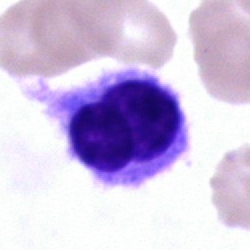

Specimen: bone marrow aspirate smear.
Cell type: hairy cell.
Lineage: lymphoid.